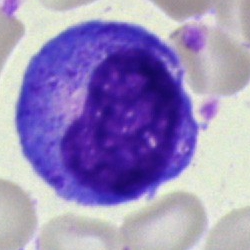
Morphology → promyelocyte.